Pappenheim-stained · bone marrow aspirate smear · field centered on one cell: 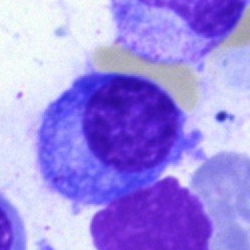 Classification: plasma cell.